Bone marrow smear; 40× objective, oil immersion — 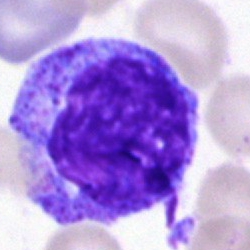 Specimen: bone marrow aspirate smear.
Morphological class: myelocyte.
Lineage: myeloid.